May-Grünwald-Giemsa/Pappenheim stain. Bone marrow smear
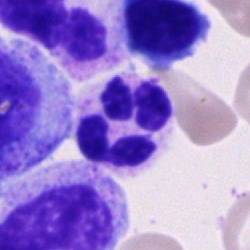Morphological class = polymorphonuclear neutrophil.